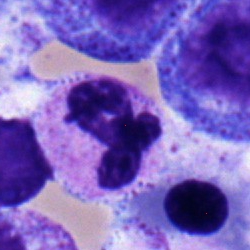 The cell type is neutrophil (segmented).